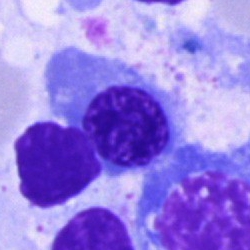 Cell at the center identified as a normoblast.